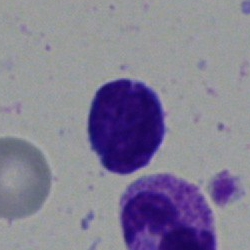 Morphological class: lymphocyte.